Peripheral blood smear: 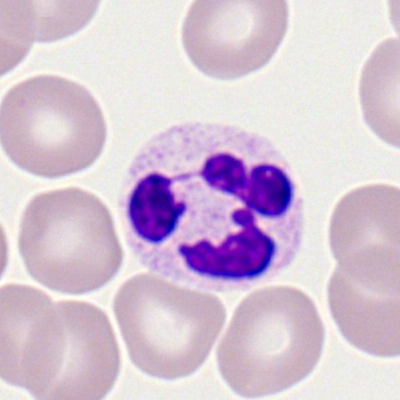Neutrophil (segmented).